Bone marrow aspirate smear. 250×250 — 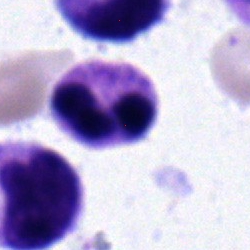
Impression — polymorphonuclear neutrophil.